Peripheral blood film: 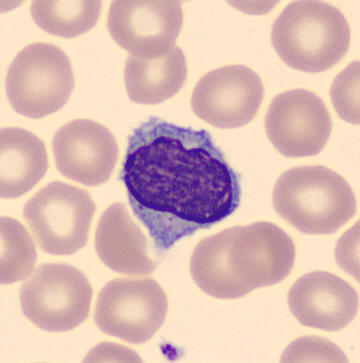 The cell shown is a lymphocyte.